Bone marrow smear:
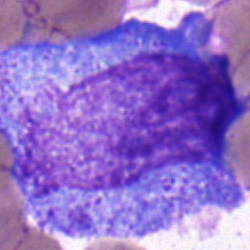
A promyelocyte.